Pappenheim-stained. 40× objective, oil immersion. Bone marrow smear.
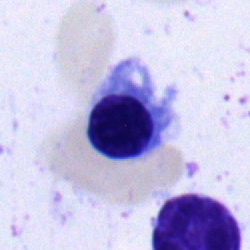
This is a nucleated red blood cell.